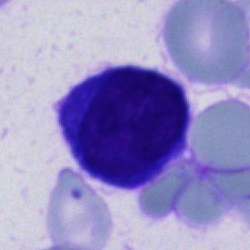 Specimen: bone marrow smear.
Cell type: unidentifiable cell.